Bone marrow smear.
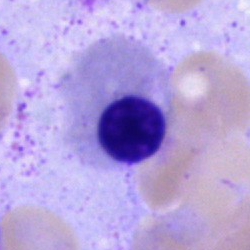Morphology → normoblast.